Bone marrow aspirate smear
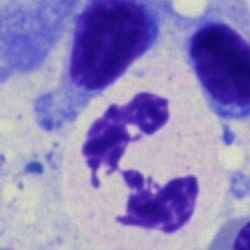

A neutrophil (segmented).